Bone marrow smear.
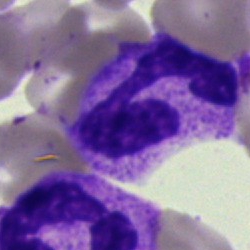

{"cell_type": "polymorphonuclear neutrophil"}